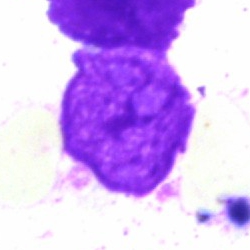 Single-cell crop from a bone marrow smear: artifact.